Peripheral blood film:
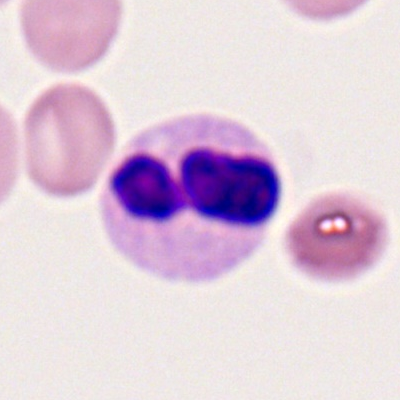 Cell = segmented neutrophil.